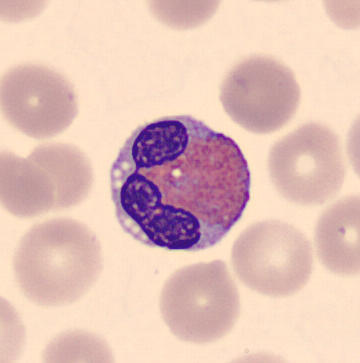 Image: 360×363 px; single-cell crop.

Specimen: peripheral blood film.
Cell: eosinophil.
Lineage: myeloid.